Bone marrow smear
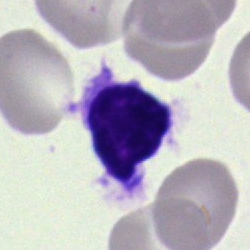 Cell — lymphocyte.